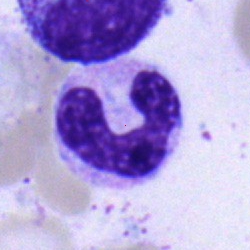

Q: What cell is this?
A: It is a stab cell.